Bone marrow aspirate smear: 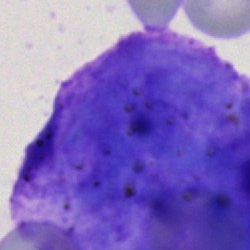

Specimen: bone marrow smear.
Classification: artefact.